Brightfield, 40× oil-immersion objective; bone marrow aspirate smear; cropped around one cell.
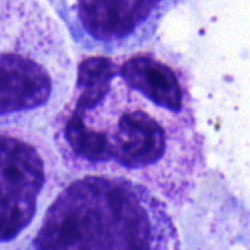Showing a segmented neutrophil.